Bone marrow aspirate smear; cropped around one cell; 40× objective, oil immersion — 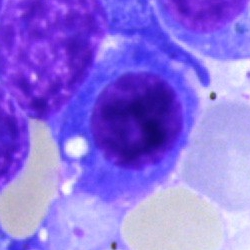
Plasmacyte.